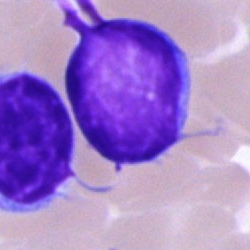 Q: Which cell type is shown here?
A: This is a lymphocyte.